Single-cell crop. Bone marrow aspirate smear:
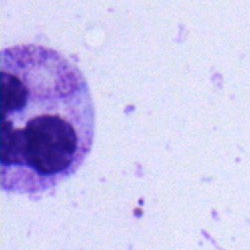
Cell = neutrophil (segmented).